Bone marrow smear; brightfield microscopy, 40× oil immersion.
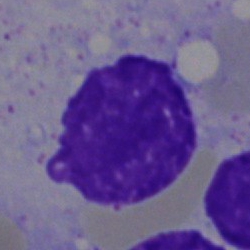

Cell at the center identified as an artifact.